Bone marrow aspirate smear; 250×250.
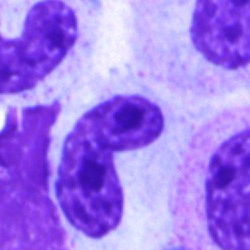
Specimen: bone marrow smear.
Classification: stab cell.